May-Grünwald-Giemsa stain. Bone marrow aspirate smear. Image size 250×250:
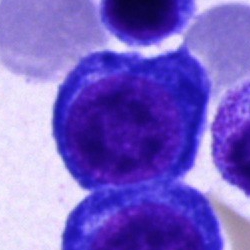 Morphological class: proerythroblast.